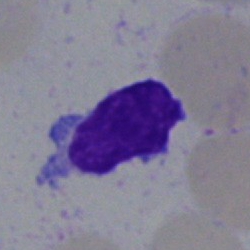 Specimen: bone marrow smear.
Cell type: lymphocyte.
Lineage: lymphoid.